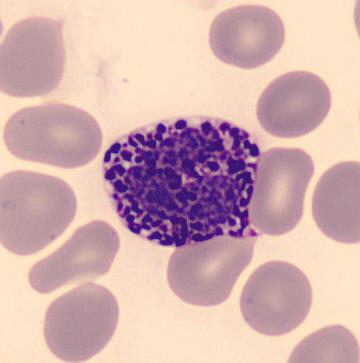 Morphological class — basophilic granulocyte. Acquisition: Peripheral blood smear. Automated cell imaging (CellaVision DM96).